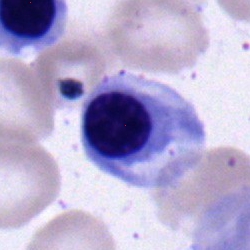
This is a nucleated red cell.